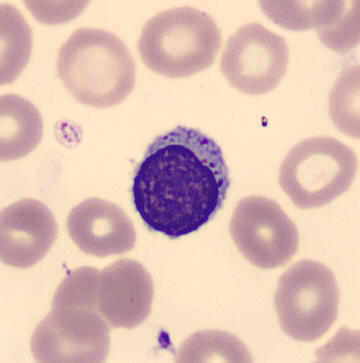
Q: Which cell type is shown here?
A: A lymphocyte.